Bone marrow aspirate smear
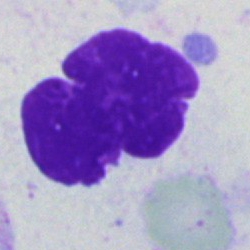
Q: What is shown here?
A: Artefact.